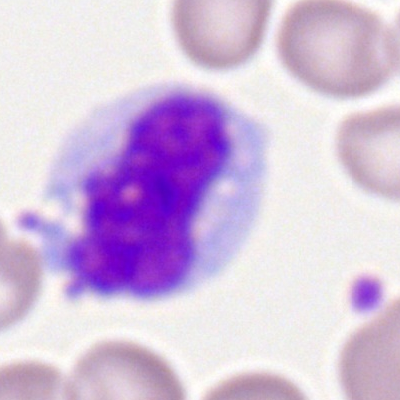

Morphology → monocyte.